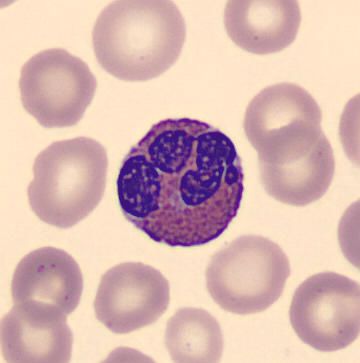Q: Which cell type is shown here?
A: Eosinophilic granulocyte.